Peripheral blood smear
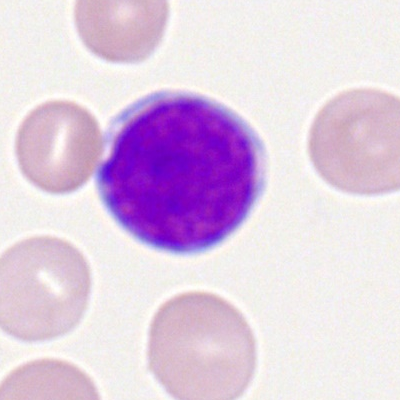

Impression — lymphocyte.